Peripheral blood film · cell of interest centered in the field:
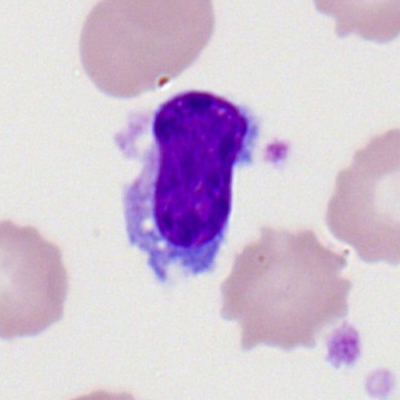
A typical lymphocyte.